Bone marrow smear:
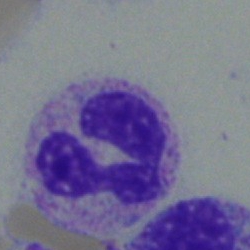Morphology consistent with a segmented neutrophil.